Bone marrow aspirate smear · 250×250: 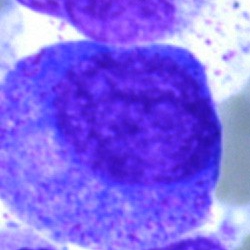
This is a promyelocyte.